Pappenheim-stained · bone marrow smear:
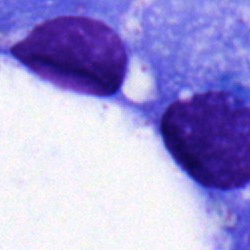
Cell — plasmacyte.